Field centered on one cell; bone marrow smear:
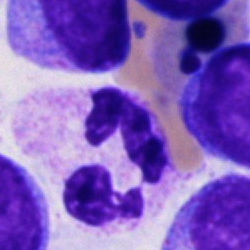The cell shown is a neutrophil (segmented).